Field centered on one cell; bone marrow smear; MGG-stained.
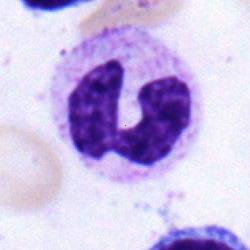

This is a neutrophil (segmented).